Bone marrow smear: 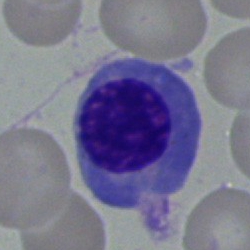

Normoblast.